Bone marrow aspirate smear; May-Grünwald-Giemsa/Pappenheim stain
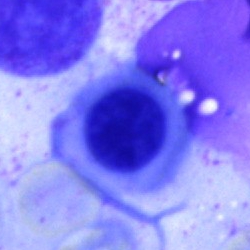

Specimen: bone marrow aspirate smear.
Cell type: nucleated red blood cell.
Lineage: erythroid.